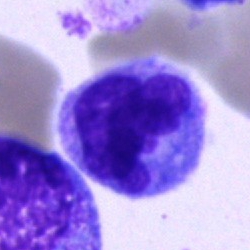

Cell: monocyte.